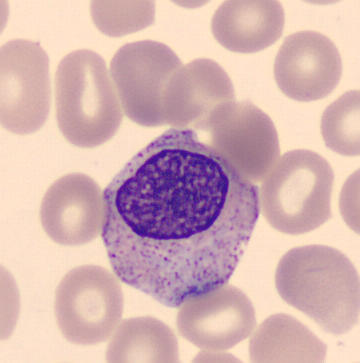 Image: CellaVision DM96; image size 360×363; peripheral blood film. Showing a myelocyte.